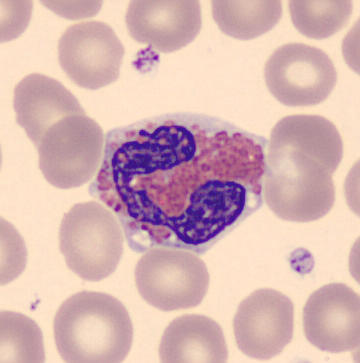
The cell is eosinophilic granulocyte.

Preparation: Imaged on a CellaVision DM96 analyser. Peripheral blood smear.